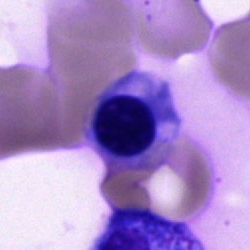
Bone marrow smear showing an erythroblast.